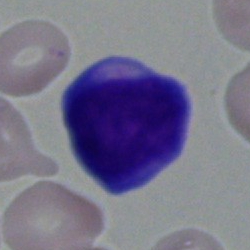

Impression → blast.